Bone marrow aspirate smear
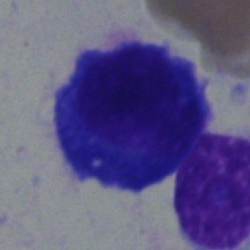Showing a plasma cell.